Bone marrow smear: 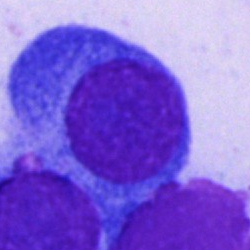Showing a plasma cell.